Bone marrow smear.
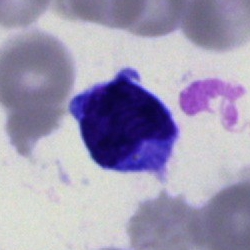Blast cell.